Field centered on one cell. Bone marrow smear. 250×250 px — 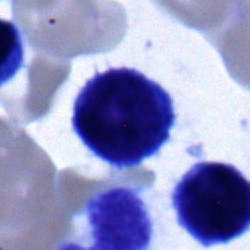

Q: Identify the cell.
A: A lymphocyte.